Bone marrow smear · brightfield, 40× oil-immersion objective.
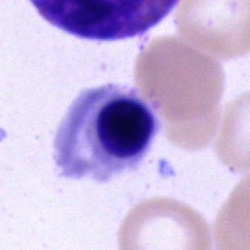
Specimen: bone marrow aspirate smear.
Cell type: nucleated red cell.
Lineage: erythroid.